Bone marrow aspirate smear:
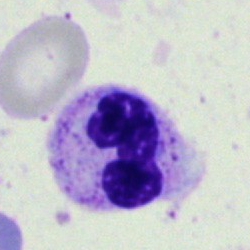

Impression — neutrophil (segmented).